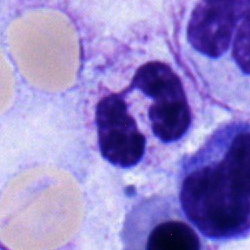The cell type is neutrophil (segmented).